Bone marrow aspirate smear — 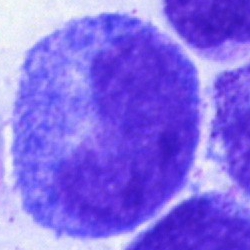
Specimen: bone marrow smear.
Classification: progranulocyte.